Peripheral blood smear.
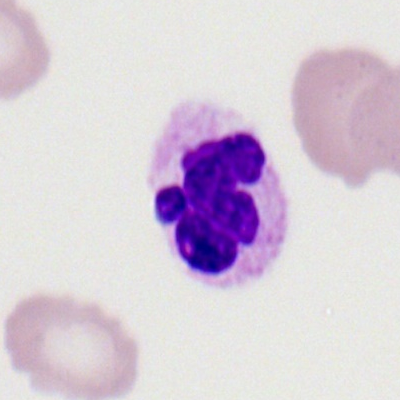

{"cell_type": "polymorphonuclear neutrophil"}